Bone marrow aspirate smear. Brightfield, 40× oil-immersion objective — 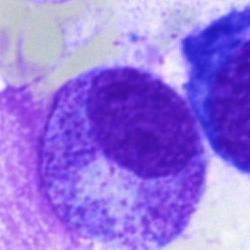
The cell type is myelocyte.